Bone marrow aspirate smear: 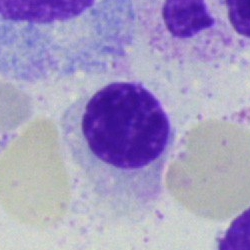Q: What is shown here?
A: This is a nucleated red cell.